Bone marrow smear.
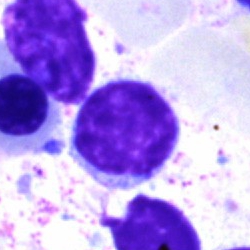

Q: Which cell type is shown here?
A: This is a lymphocyte.